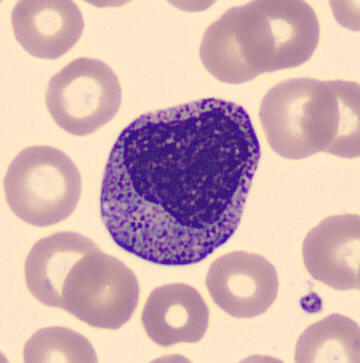
Cell type: myelocyte.